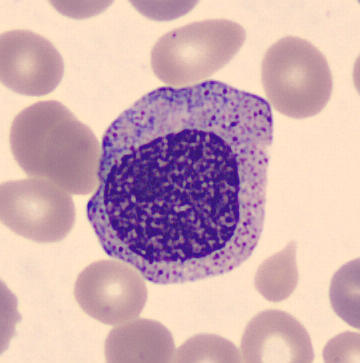 Preparation: Peripheral blood film. Cell: myelocyte.